Bone marrow aspirate smear.
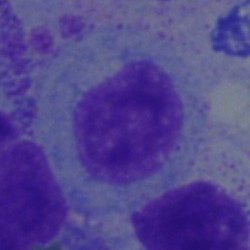 Specimen: bone marrow aspirate smear.
Classification: myelocyte.